Bone marrow smear — 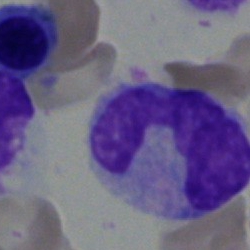 Morphological class: monocyte.